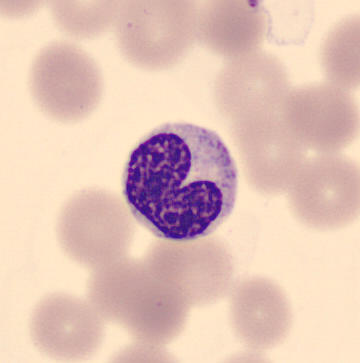
Preparation: Peripheral blood film; automated cell imaging (CellaVision DM96); May Grünwald-Giemsa stain. This is a metamyelocyte.